Single-cell crop; 250×250 px; bone marrow aspirate smear:
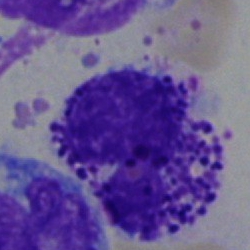
Morphology consistent with a basophil.